Bone marrow smear: 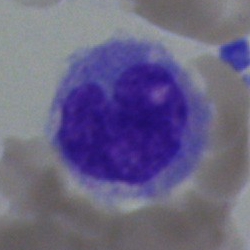Specimen: bone marrow aspirate smear.
Cell: monocyte.
Lineage: myeloid.